Bone marrow aspirate smear
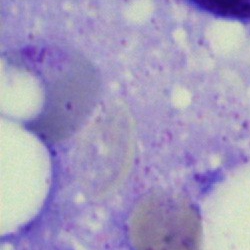

Showing an artefact.